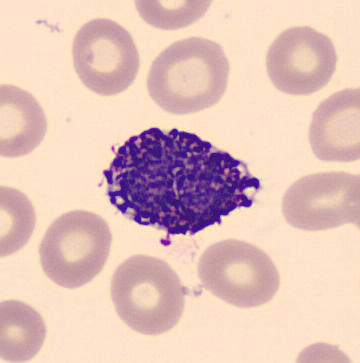
Showing a basophilic granulocyte.